MGG-stained; brightfield microscopy, 40× oil immersion; bone marrow smear: 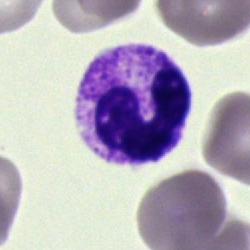The cell type is neutrophil (band).